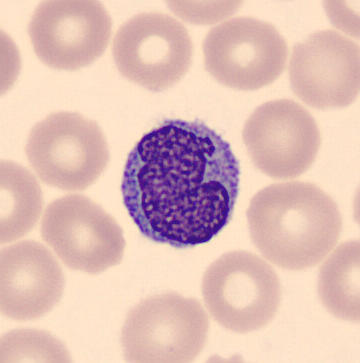

Peripheral blood smear.
Impression — monocyte.